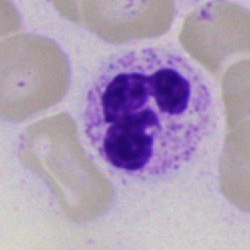 Cell at the center identified as a neutrophil (segmented).